May-Grünwald-Giemsa/Pappenheim stain · image size 250×250 · bone marrow smear.
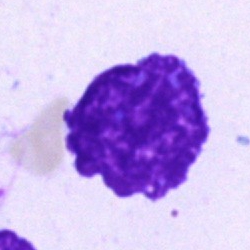
Cell at the center identified as an artifact.